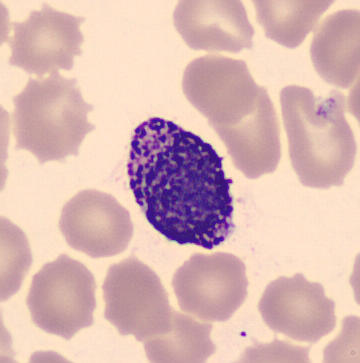
Morphology → basophil.
Acquisition: Peripheral blood film.